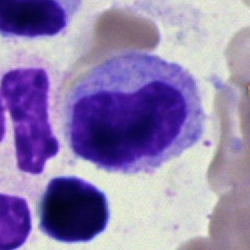 Specimen: bone marrow smear.
Cell: metamyelocyte.
Lineage: myeloid.